Image size 250×250; bone marrow smear
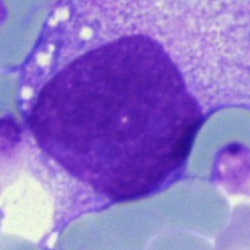
Morphological class — artifact.